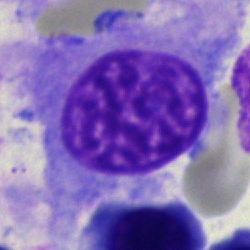
Cell type — artefact.